May-Grünwald-Giemsa stain; bone marrow aspirate smear — 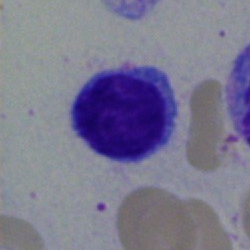The cell shown is a lymphocyte.